400 by 400 pixels. Peripheral blood film — 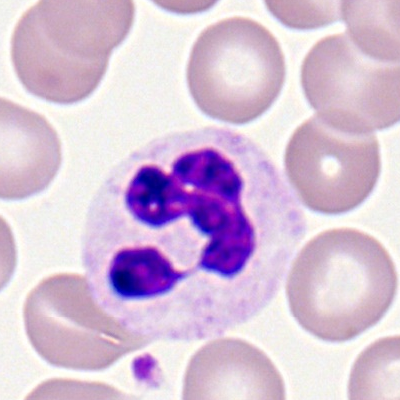 Cell type — polymorphonuclear neutrophil.